Bone marrow smear: 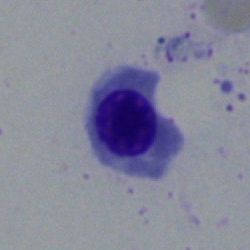

Cell — erythroblast.